Field centered on one cell. Brightfield microscopy, 40× oil immersion. Bone marrow aspirate smear.
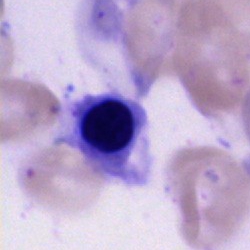
Morphology consistent with a normoblast.